Cropped around one cell; 250×250 px; bone marrow smear — 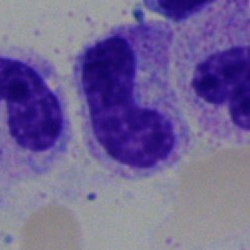
Classification — stab cell.